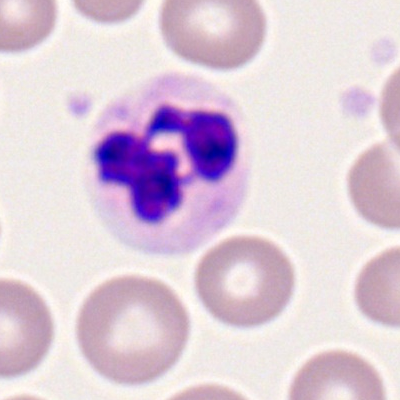

Peripheral blood film, cell at the center — neutrophil (segmented).